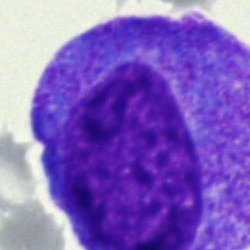

Morphological class — progranulocyte.